Bone marrow smear; cropped around one cell; 250 by 250 pixels:
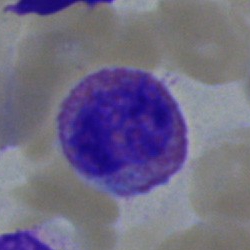 Q: What is the morphological classification of this cell?
A: An eosinophilic granulocyte.